Bone marrow aspirate smear
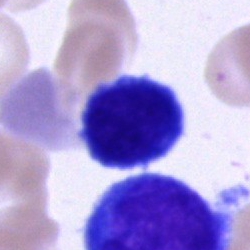

Morphology — unidentifiable cell.